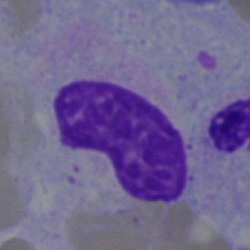

Q: What cell is this?
A: This is a stab cell.